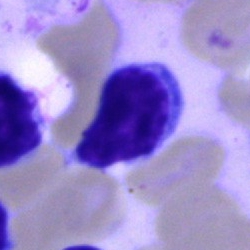Single-cell crop from a bone marrow smear: lymphocyte.